May-Grünwald-Giemsa stain; 250×250; bone marrow aspirate smear:
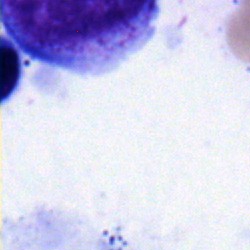Blast cell.